Bone marrow aspirate smear; 40× oil immersion:
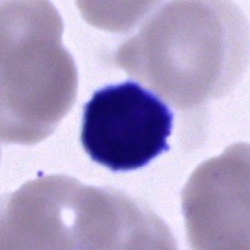
The morphological class is lymphocyte.